Bone marrow aspirate smear; May-Grünwald-Giemsa stain — 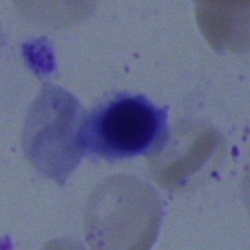

Specimen: bone marrow aspirate smear.
Morphological class: erythroblast.